Bone marrow aspirate smear — 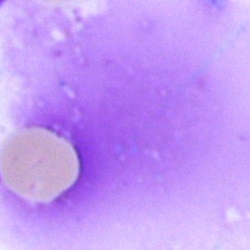
Q: What is shown here?
A: This is an artefact.